Bone marrow smear · cell of interest centered in the field — 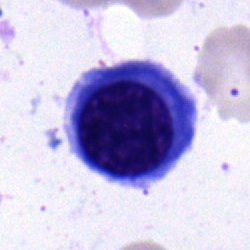
Morphological class = nucleated red cell.